Bone marrow smear — 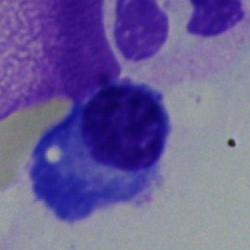

Showing a plasma cell.